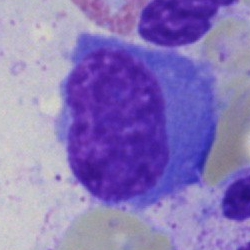
Classification: plasmacyte.